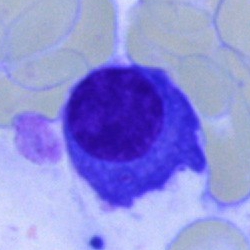
{"cell_type": "plasma cell", "lineage": "lymphoid"}